Bone marrow aspirate smear · 250×250 — 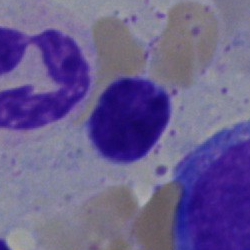
Cell type: lymphocyte.